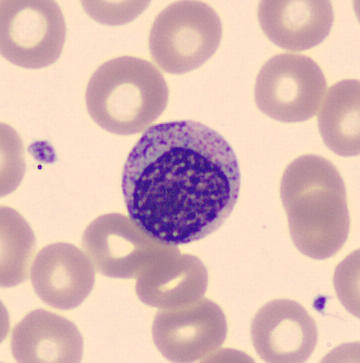Image: Peripheral blood smear.
Morphology — myelocyte.